Bone marrow aspirate smear.
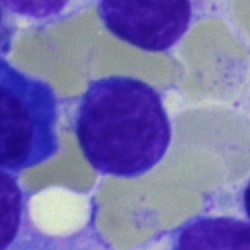Morphology consistent with a lymphocyte.